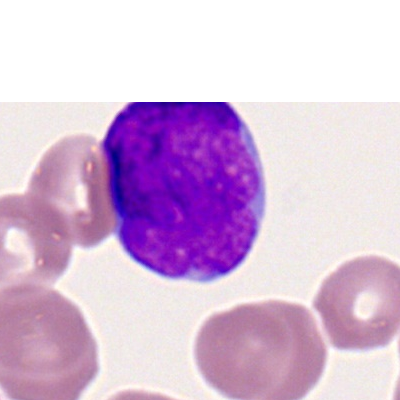

Q: Which cell type is shown here?
A: This is a myeloid blast.